Bone marrow smear: 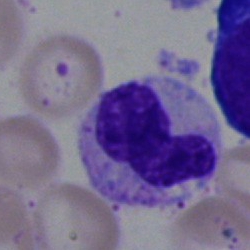
Morphology — metamyelocyte.